Bone marrow smear.
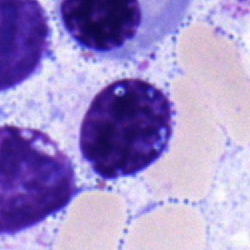
Q: Which cell type is shown here?
A: Lymphocyte.